Peripheral blood film — 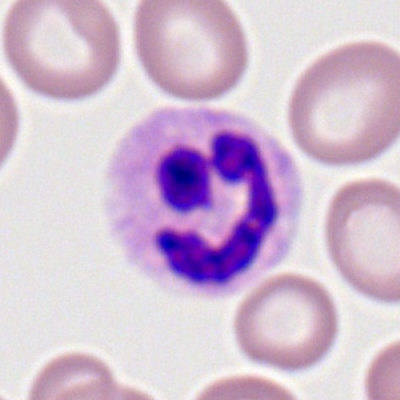
Morphology → segmented neutrophil.